Field centered on one cell · peripheral blood smear
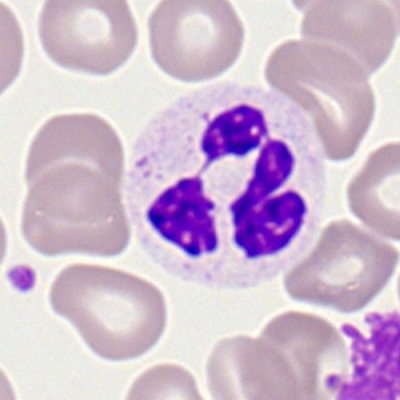Classification = neutrophil (segmented).